Bone marrow smear · 40× oil immersion
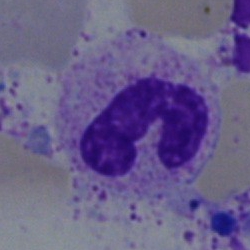 This is a segmented neutrophil.